Bone marrow smear
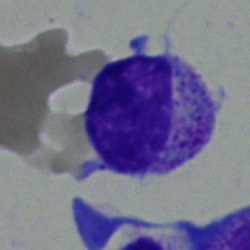

Specimen: bone marrow smear.
Classification: myelocyte.